Peripheral blood smear · Romanowsky-type stain · 400×400.
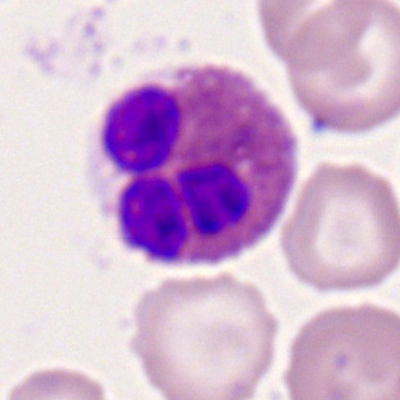 {"cell_type": "eosinophilic granulocyte", "lineage": "myeloid"}